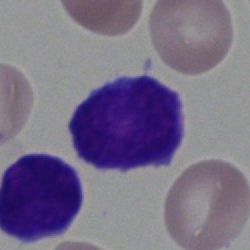Lymphocyte.